Peripheral blood smear: 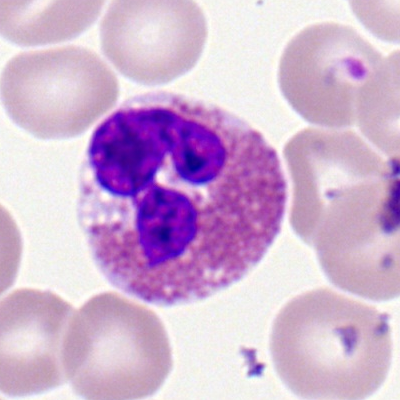An eosinophilic granulocyte.